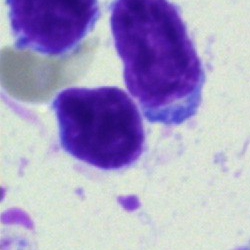Morphology → lymphocyte.